Peripheral blood smear. CellaVision DM96:
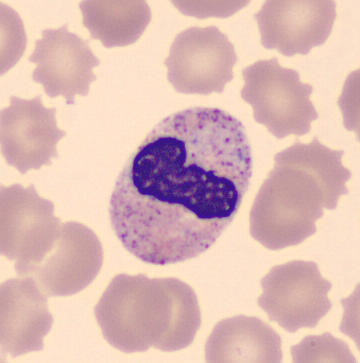
Morphology consistent with a neutrophil (band).